Peripheral blood smear.
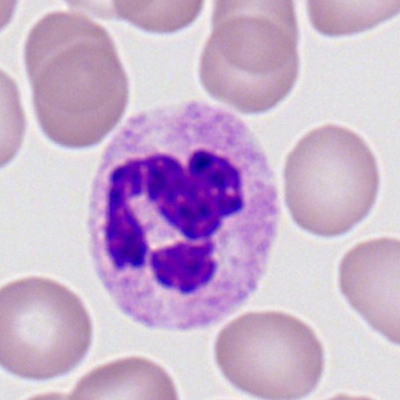
Cell: segmented neutrophil.